Bone marrow aspirate smear:
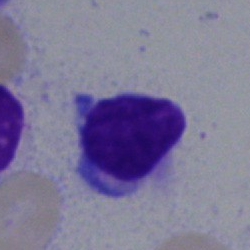

Q: What is the morphological classification of this cell?
A: A lymphocyte.